Bone marrow smear
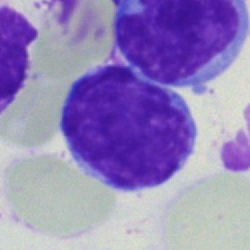

Q: What type of cell is this?
A: This is a lymphocyte.